Bone marrow aspirate smear:
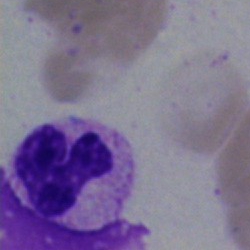
Impression — polymorphonuclear neutrophil.